Bone marrow smear: 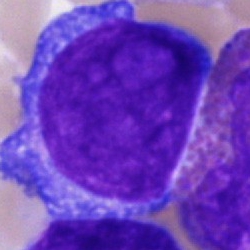{"cell_type": "blast"}